Bone marrow smear:
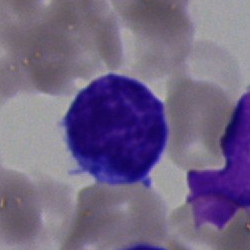 Lymphocyte.